Cell of interest centered in the field. 400 by 400 pixels. Peripheral blood film — 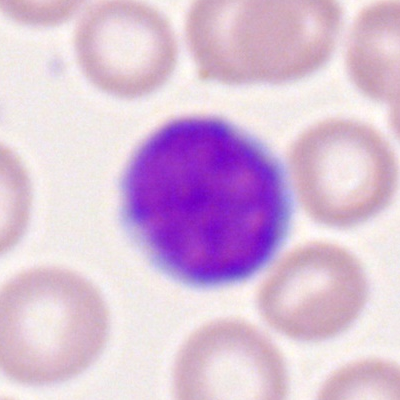
This is a typical lymphocyte.